Bone marrow smear
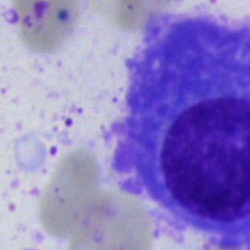

The cell is plasmacyte.